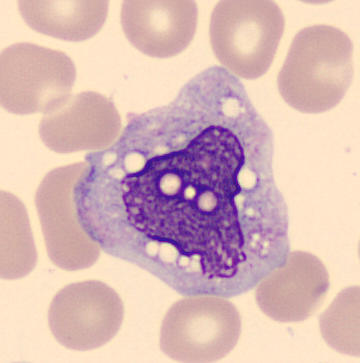
Specimen: peripheral blood film.
Cell: monocyte.
Lineage: myeloid.

Image: CellaVision DM96 digital cell image; 360 by 363 pixels.